Single-cell crop. Bone marrow aspirate smear. May-Grünwald-Giemsa stain — 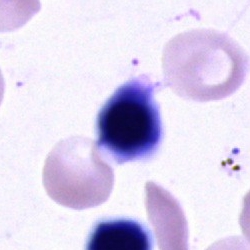

Cell type — erythroblast.